Bone marrow smear:
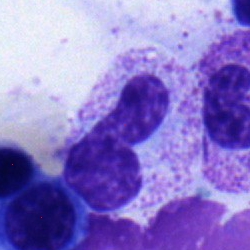Specimen: bone marrow smear.
Cell type: band-form neutrophil.